Bone marrow smear · single-cell crop: 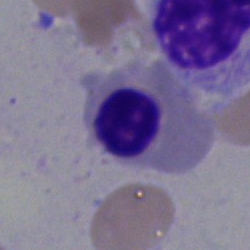

Morphology → normoblast.